Bone marrow aspirate smear; 250 by 250 pixels; cell of interest centered in the field.
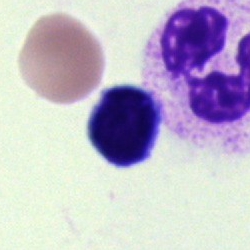 Q: What type of cell is this?
A: It is an unidentifiable cell.